250×250. Bone marrow aspirate smear — 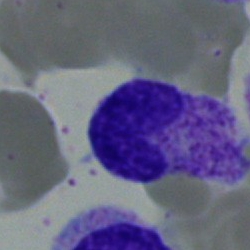 Q: Identify the cell.
A: A band neutrophil.